Bone marrow smear.
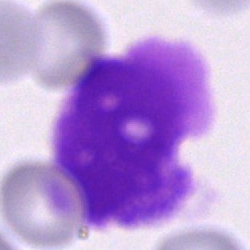

An artifact.